Bone marrow aspirate smear.
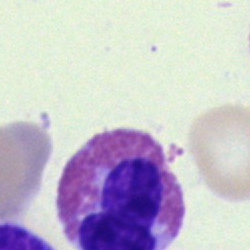 The cell type is eosinophilic granulocyte.